Bone marrow aspirate smear: 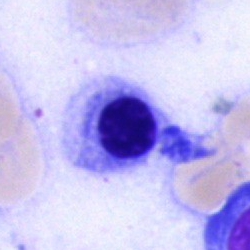 Morphology consistent with a normoblast.